May Grünwald-Giemsa stain · peripheral blood film
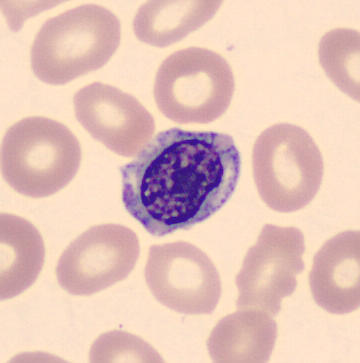
Q: What is this?
A: Myelocyte.